Bone marrow aspirate smear; 250×250:
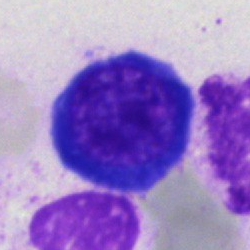
Q: Which cell type is shown here?
A: A normoblast.